Bone marrow aspirate smear · cropped around one cell · May-Grünwald-Giemsa/Pappenheim stain — 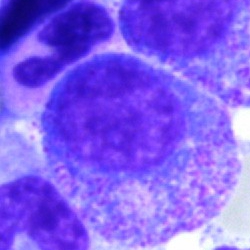Cell at the center identified as a promyelocyte.